Bone marrow aspirate smear — 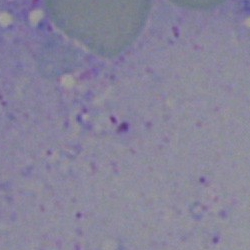
Impression → artifact.